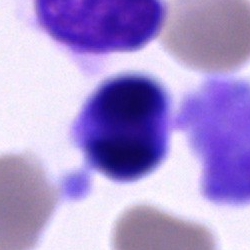
Q: What is shown here?
A: It is an unidentifiable cell.